Bone marrow smear
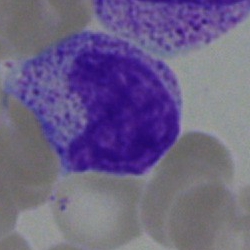
A metamyelocyte.